Peripheral blood smear — 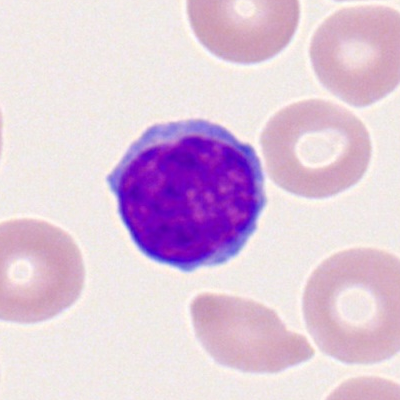 Lymphocyte.